Cropped around one cell. Bone marrow smear. 250 by 250 pixels
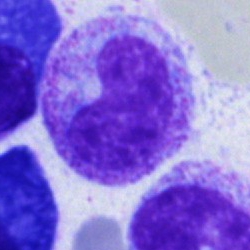

Q: Which cell type is shown here?
A: Metamyelocyte.